Peripheral blood film:
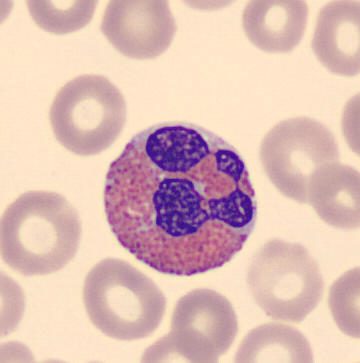
Morphological class = eosinophil.